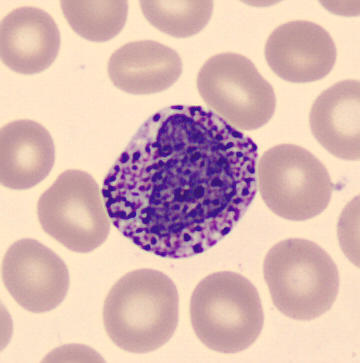
Showing a basophilic granulocyte.